Bone marrow smear: 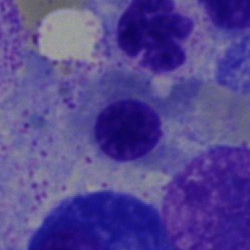The morphological class is nucleated red cell.